Bone marrow aspirate smear:
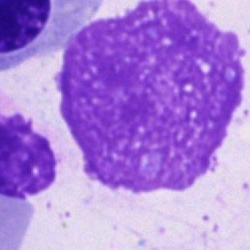Cell at the center identified as an artifact.